Bone marrow smear:
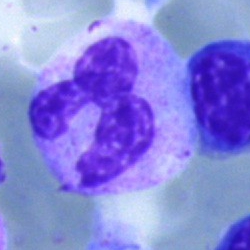
A polymorphonuclear neutrophil.